Bone marrow smear; 250×250 px; May-Grünwald-Giemsa/Pappenheim stain: 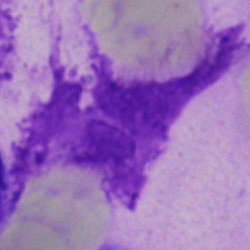

Q: What is shown here?
A: This is an artifact.